Bone marrow aspirate smear:
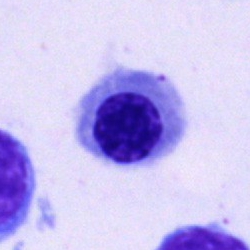

Q: What type of cell is this?
A: It is a nucleated red blood cell.